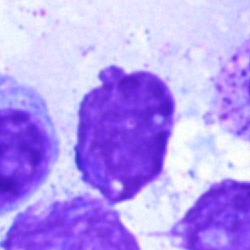Bone marrow smear showing an artefact.